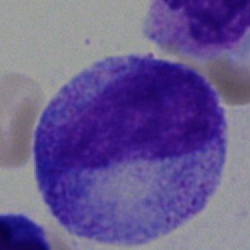Impression — progranulocyte.